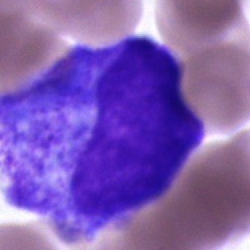 Specimen: bone marrow smear.
Cell type: progranulocyte.
Lineage: myeloid.